Brightfield microscopy, 40× oil immersion · bone marrow smear · 250×250 — 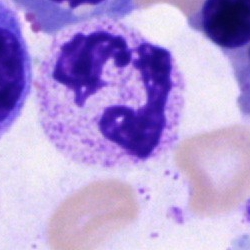
Showing a neutrophil (segmented).